Bone marrow aspirate smear. 250×250. 40× objective, oil immersion: 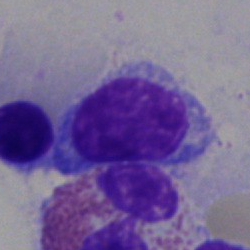 The cell shown is a lymphocyte.